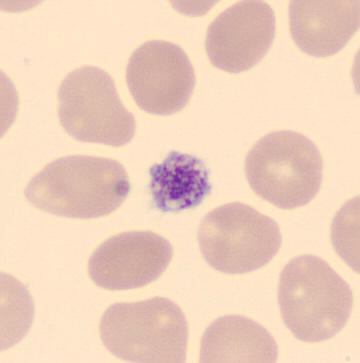Image: May-Grünwald-Giemsa-stained. Peripheral blood smear. Morphological class — thrombocyte.